Bone marrow aspirate smear — 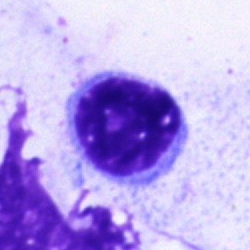
A lymphocyte.